Bone marrow smear — 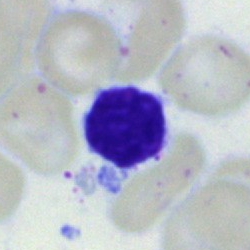

Classification = lymphocyte.